Bone marrow smear:
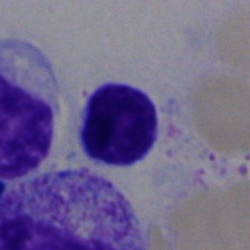 Morphological class = lymphocyte.